Bone marrow smear · 40× objective, oil immersion:
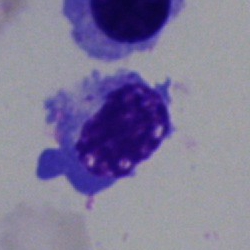 Morphology — nucleated red cell.